Cropped around one cell; bone marrow smear:
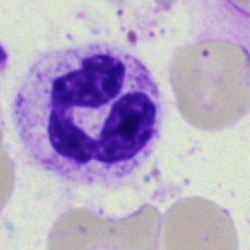
Specimen: bone marrow smear.
Cell: polymorphonuclear neutrophil.
Lineage: myeloid.